Bone marrow smear. May-Grünwald-Giemsa stain
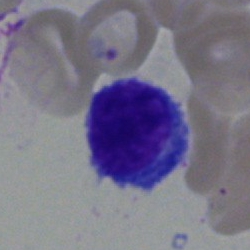Q: Identify the cell.
A: A lymphocyte.